MGG-stained. Cell of interest centered in the field. Bone marrow aspirate smear:
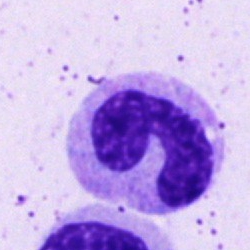
Band neutrophil.